Bone marrow aspirate smear.
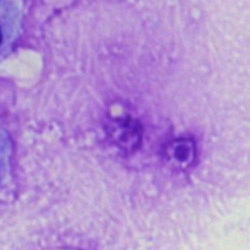

Cell type = artefact.